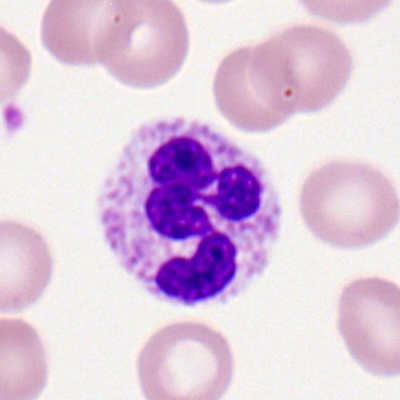

Q: What type of cell is this?
A: A segmented neutrophil.